Bone marrow smear — 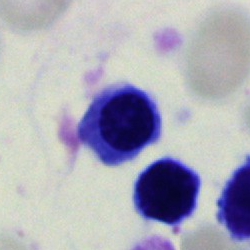 Morphological class: normoblast.